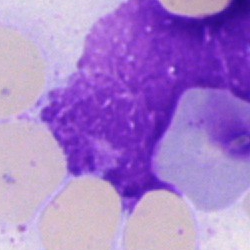Bone marrow smear showing an artifact.